Bone marrow smear: 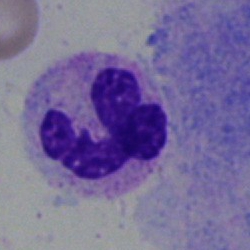
The cell shown is a polymorphonuclear neutrophil.